Bone marrow aspirate smear · brightfield, 40× oil-immersion objective — 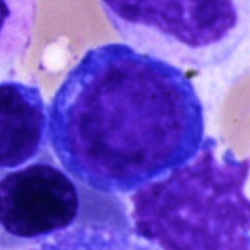
Cell at the center identified as a proerythroblast.